250×250 · bone marrow smear
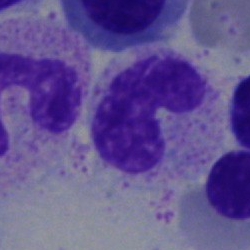
Morphological class: band-form neutrophil.